Bone marrow smear · single-cell crop · MGG-stained — 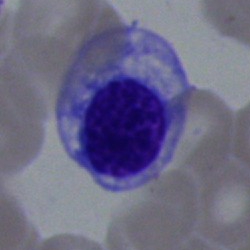Nucleated red cell.